Bone marrow smear.
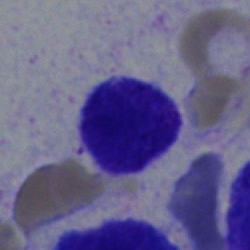Cell at the center identified as a lymphocyte.